Bone marrow smear.
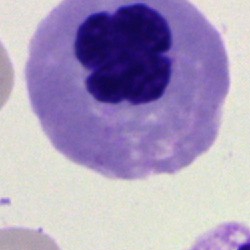A nucleated red cell.